40× objective, oil immersion; bone marrow smear; Pappenheim-stained
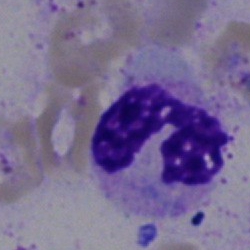

Specimen: bone marrow smear.
Classification: neutrophil (segmented).